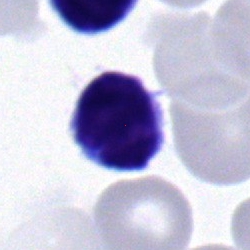

Cell = lymphocyte.